Bone marrow aspirate smear — 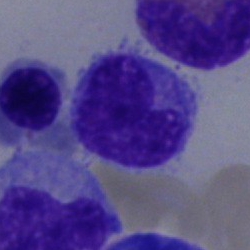
Q: What is the morphological classification of this cell?
A: It is an unidentifiable cell.